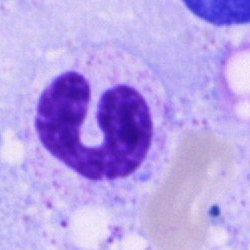

A band neutrophil on a bone marrow smear.